Bone marrow smear
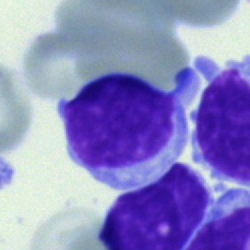

This is a lymphocyte.